Peripheral blood film.
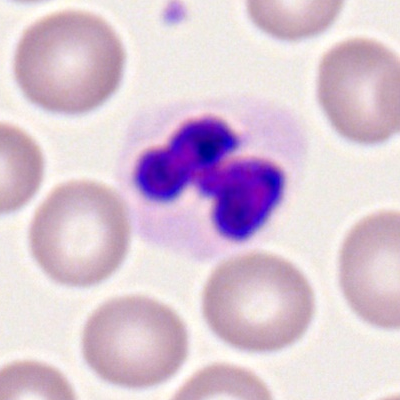 Cell at the center identified as a segmented neutrophil.